Bone marrow smear — 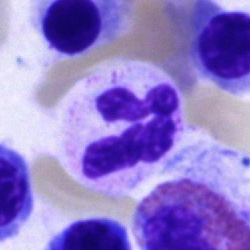Neutrophil (segmented).